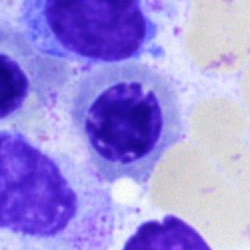 A nucleated red blood cell on a bone marrow smear.